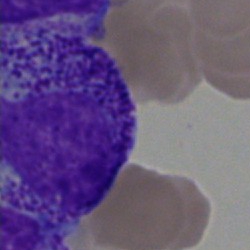Q: Identify the cell.
A: It is a promyelocyte.